40× objective, oil immersion · bone marrow aspirate smear — 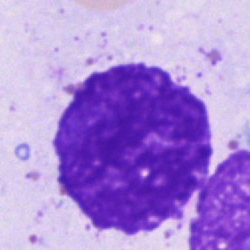 Cell — artefact.